Cell of interest centered in the field · bone marrow smear · MGG-stained:
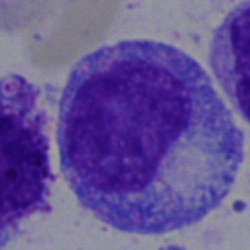
Morphological class = progranulocyte.